Bone marrow aspirate smear.
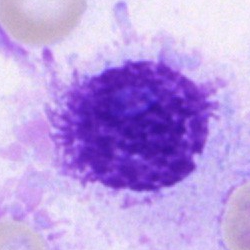

The morphological class is artifact.